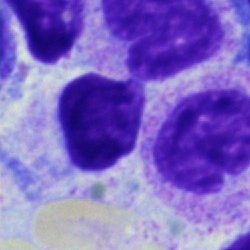 Specimen: bone marrow smear.
Classification: artifact.